Bone marrow smear:
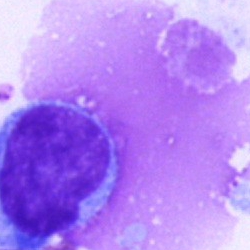
This is an artifact.